Cropped around one cell · brightfield, 40× oil-immersion objective · bone marrow smear
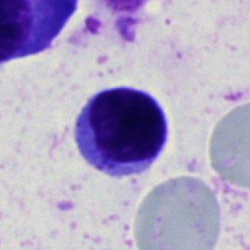Specimen: bone marrow aspirate smear.
Morphological class: lymphocyte.